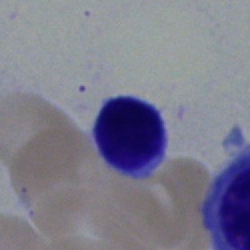

Single-cell crop from a bone marrow smear: lymphocyte.